Bone marrow smear
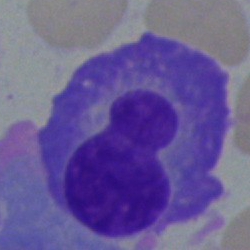

Cell = plasmacyte.